Peripheral blood smear.
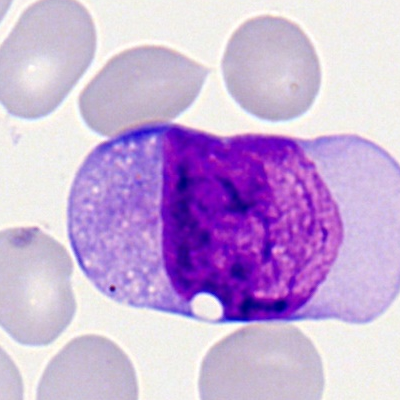
Myeloblast.